Peripheral blood film — 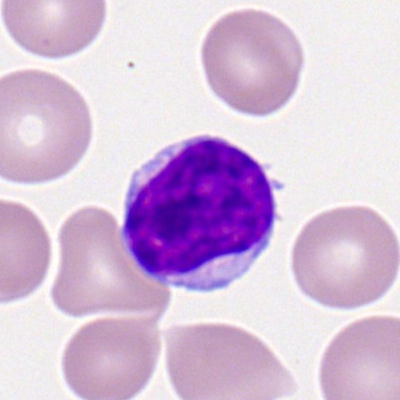 {"cell_type": "lymphocyte"}